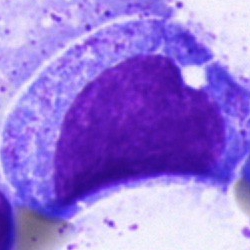 Bone marrow smear showing a promyelocyte.